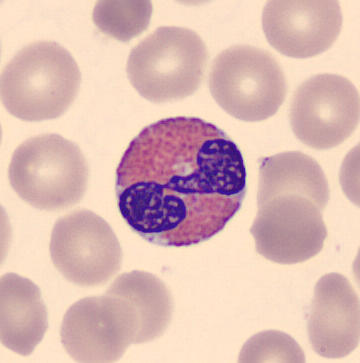
Cell of interest centered in the field. Peripheral blood film. The cell shown is an eosinophil.